Image size 250×250 · bone marrow aspirate smear: 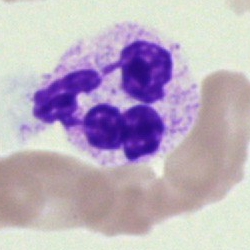
Cell type: polymorphonuclear neutrophil.